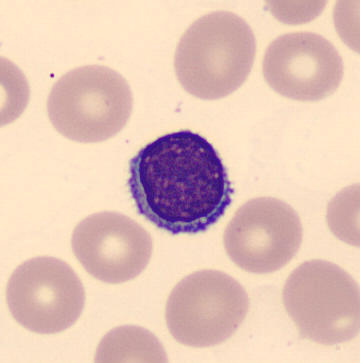
Q: What is this?
A: A lymphocyte.